Bone marrow smear: 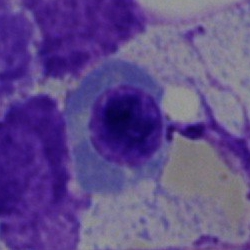
Specimen: bone marrow aspirate smear.
Classification: normoblast.
Lineage: erythroid.